Bone marrow aspirate smear.
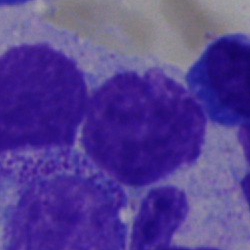
Cell type — lymphocyte.